Bone marrow smear — 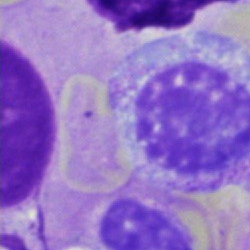
A myelocyte.